Cell of interest centered in the field · bone marrow aspirate smear.
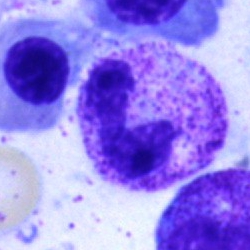
Impression → band neutrophil.